400×400 px. Peripheral blood film — 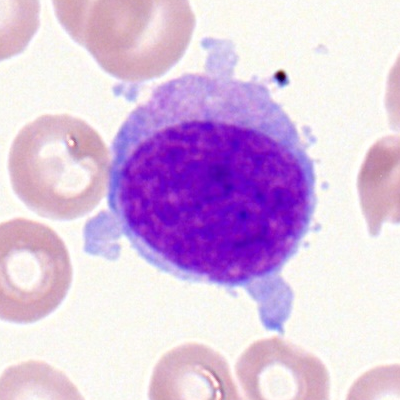 Classification: myeloblast.